MGG-stained. Bone marrow smear. Cropped around one cell: 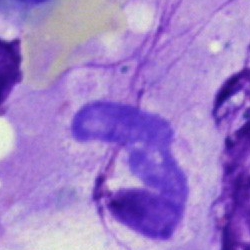
Cell type = polymorphonuclear neutrophil.